Bone marrow aspirate smear.
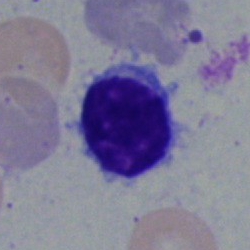 Morphological class: lymphocyte.